Bone marrow smear — 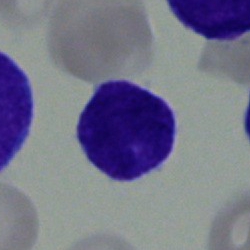
Classification — lymphocyte.